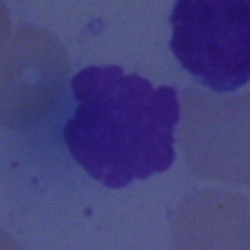Single-cell crop from a bone marrow smear: artefact.